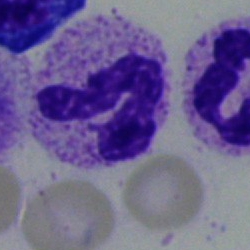

Morphological class: neutrophil (segmented).